Bone marrow aspirate smear:
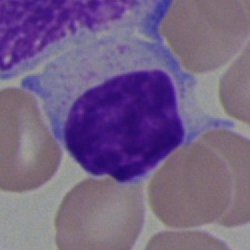Cell at the center identified as a lymphocyte.